Peripheral blood smear · single-cell crop
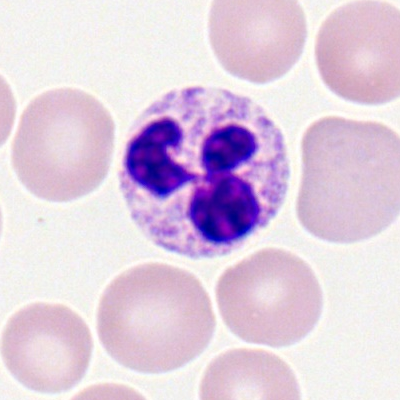

Morphology → segmented neutrophil.